Field centered on one cell. Bone marrow aspirate smear. 40× oil immersion
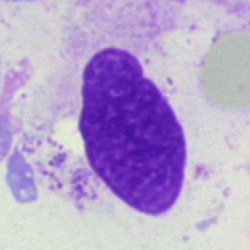
{"cell_type": "artifact"}